Bone marrow smear.
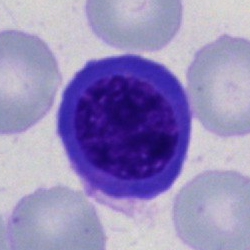
Normoblast.